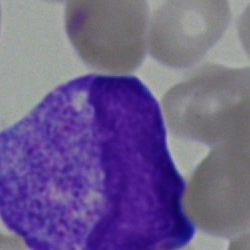 The cell is blast.